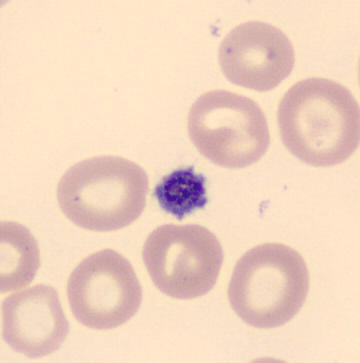Morphology consistent with a platelet.